Bone marrow smear: 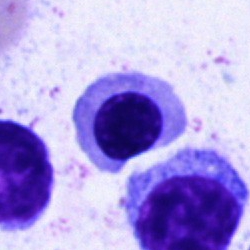
Morphology consistent with a nucleated red cell.